Cropped around one cell; bone marrow aspirate smear; 250×250.
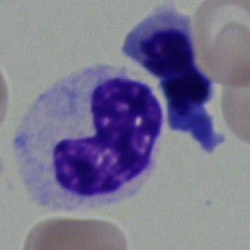
{"cell_type": "band neutrophil", "lineage": "myeloid"}